Bone marrow smear — 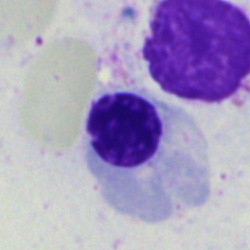Morphological class — erythroblast.